Bone marrow smear · image size 250×250.
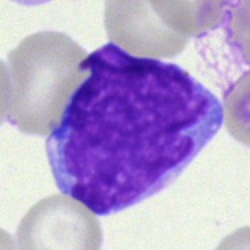Q: What type of cell is this?
A: Blast cell.